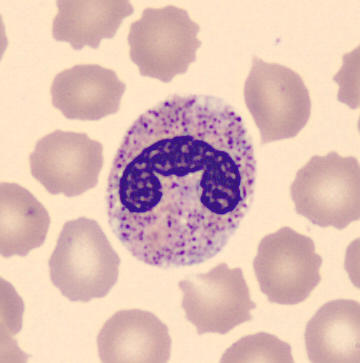Specimen: peripheral blood smear.
Classification: band-form neutrophil.
Image: Single-cell crop.